Bone marrow aspirate smear. Field centered on one cell. MGG-stained
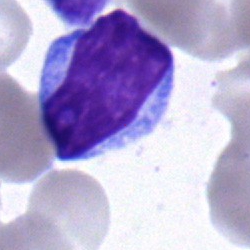 Q: Which cell type is shown here?
A: This is a blast.